MGG-stained; bone marrow smear: 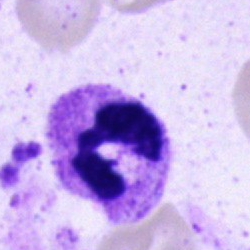 Morphology — polymorphonuclear neutrophil.